Bone marrow smear:
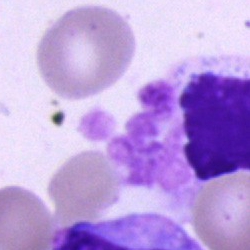This is an unidentifiable cell.